Cropped around one cell · bone marrow aspirate smear
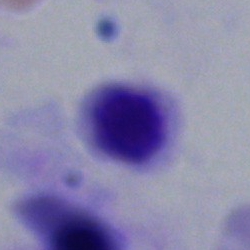
Classification: erythroblast.